Peripheral blood smear; automated cell imaging (CellaVision DM96)
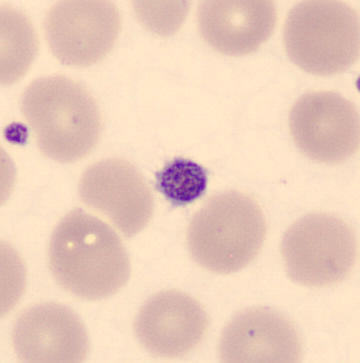 Q: What is shown here?
A: This is a platelet.